Bone marrow smear. Image size 250×250
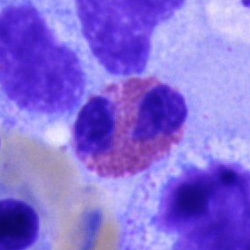 An eosinophil.